Peripheral blood smear: 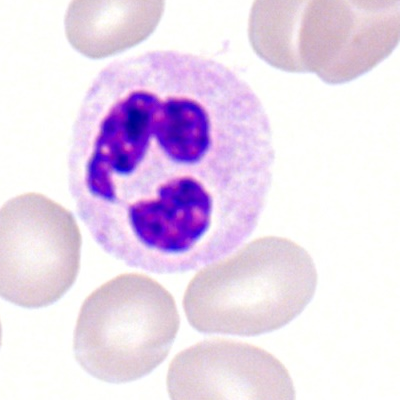

Cell type: segmented neutrophil.